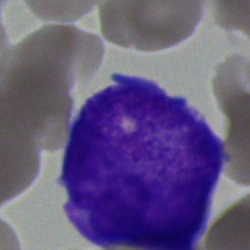 Cell type: blast.